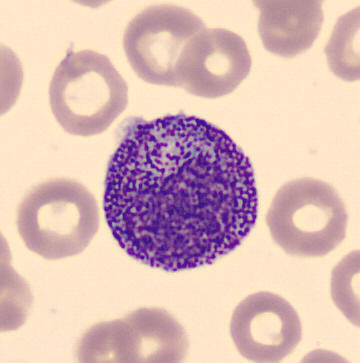
The cell type is promyelocyte. Image: Peripheral blood film.